Bone marrow aspirate smear — 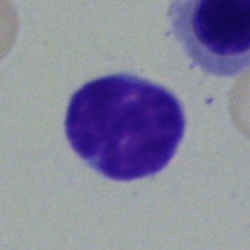
Morphological class: lymphocyte.